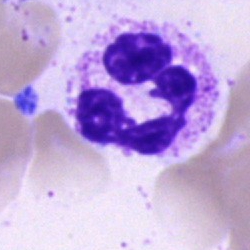 {"cell_type": "neutrophil (segmented)", "lineage": "myeloid"}